Single-cell crop; bone marrow aspirate smear
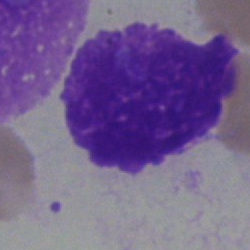 Morphology → artifact.